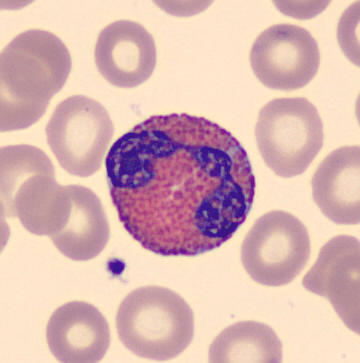Peripheral blood smear showing an eosinophil.